Bone marrow aspirate smear:
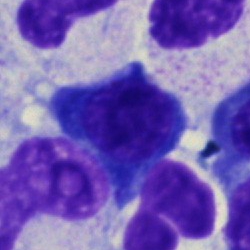
{"cell_type": "nucleated red blood cell", "lineage": "erythroid"}